Peripheral blood film:
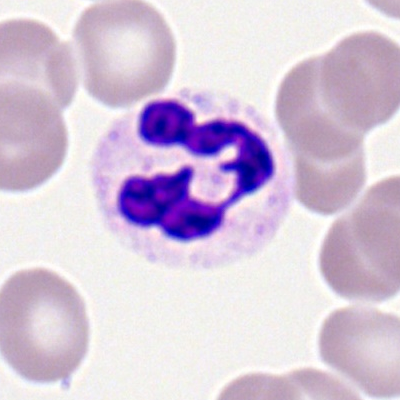

The cell shown is a segmented neutrophil.